May-Grünwald-Giemsa stain · bone marrow smear · 250×250 px.
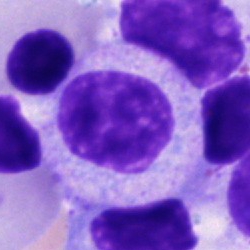 The cell is myelocyte.